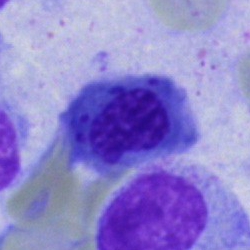 Single-cell crop from a bone marrow smear: nucleated red blood cell.